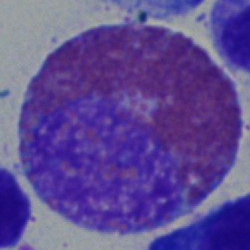

Bone marrow aspirate smear, cell at the center — eosinophilic granulocyte.